Bone marrow aspirate smear
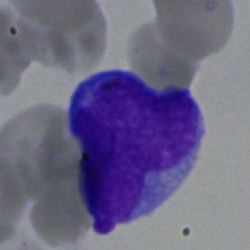The cell type is blast.